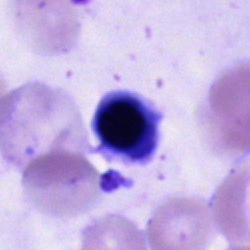An unidentifiable cell.